Bone marrow smear — 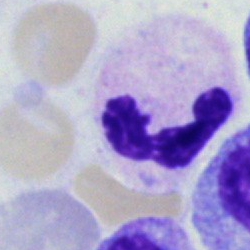 {"cell_type": "polymorphonuclear neutrophil"}